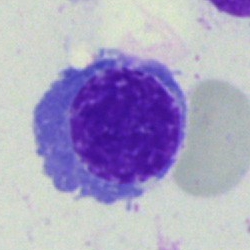
Morphology consistent with a nucleated red blood cell.